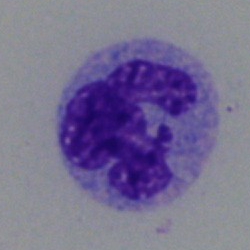

Bone marrow smear showing a monocyte.